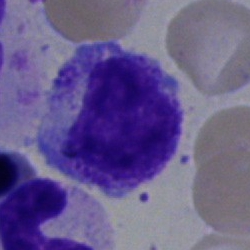 The cell shown is a metamyelocyte.